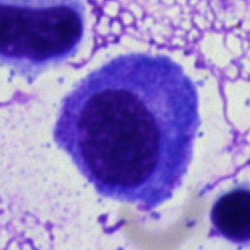 Bone marrow smear showing a plasmacyte.